Cropped around one cell · peripheral blood film · Romanowsky-stained: 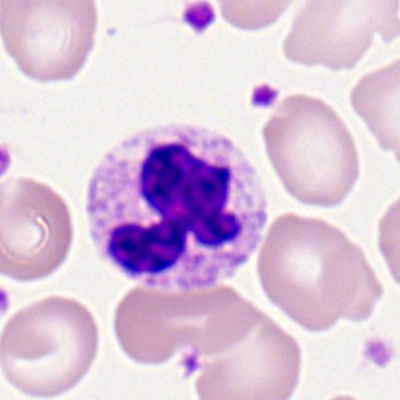Showing a neutrophil (segmented).